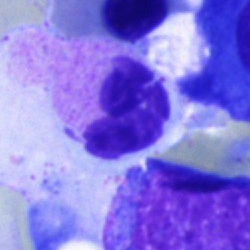

The cell shown is a polymorphonuclear neutrophil.